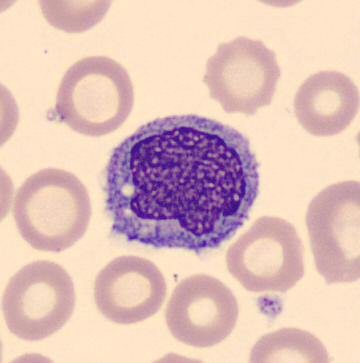

Q: Identify the cell.
A: It is a monocyte.
Peripheral blood smear.